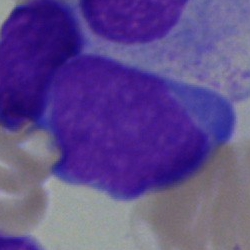

Morphology — blast.